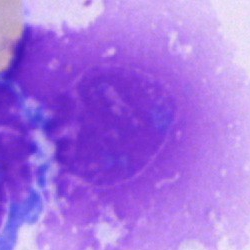
Classification = artefact.